MGG-stained · bone marrow aspirate smear: 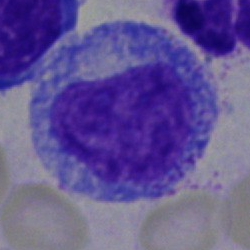 The classification is promyelocyte.